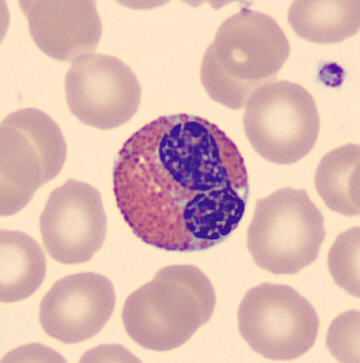
Acquisition: 360×363 px. Imaged on a CellaVision DM96 analyser. Peripheral blood smear. {"cell_type": "eosinophilic granulocyte", "lineage": "myeloid"}